Peripheral blood smear:
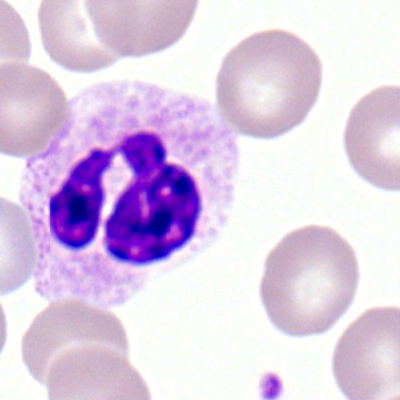 Morphology consistent with a neutrophil (segmented).